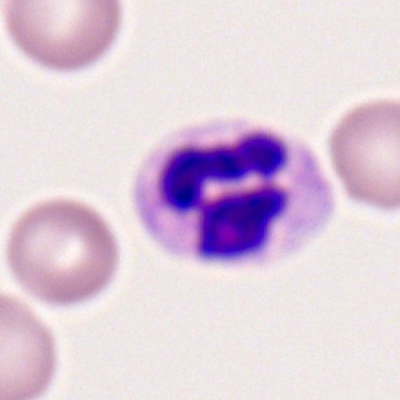
{"cell_type": "segmented neutrophil", "lineage": "myeloid"}